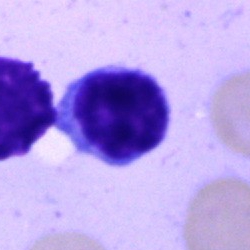

Showing a lymphocyte.